Bone marrow smear
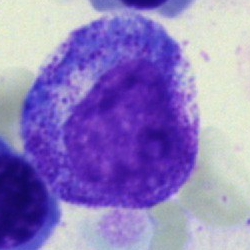 Classification = promyelocyte.